Bone marrow aspirate smear: 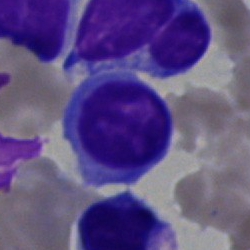
Impression — lymphocyte.